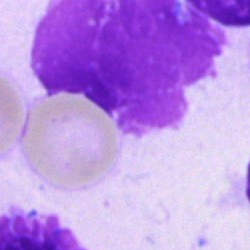

Bone marrow smear showing an artefact.